Bone marrow aspirate smear:
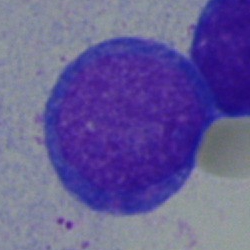Classification — blast.